Bone marrow aspirate smear — 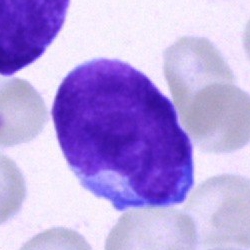Blast.